May-Grünwald-Giemsa/Pappenheim stain; bone marrow aspirate smear
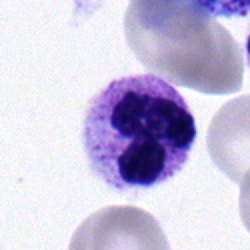
Showing a neutrophil (segmented).